Bone marrow aspirate smear. 250×250 px. 40× oil immersion.
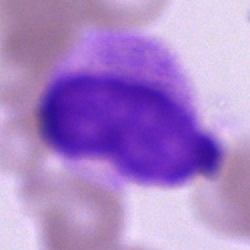

Morphological class — unidentifiable cell.